Bone marrow smear: 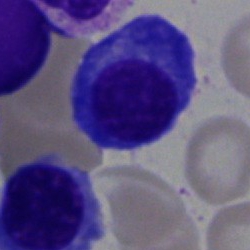

{"cell_type": "plasma cell"}